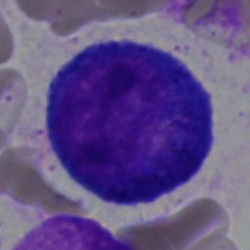
Morphology consistent with a neutrophil (band).